Bone marrow aspirate smear:
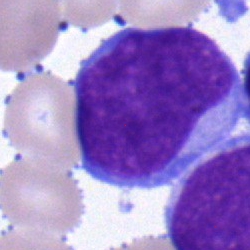Specimen: bone marrow aspirate smear.
Classification: blast.